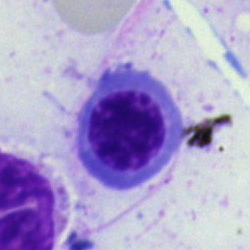

Bone marrow aspirate smear, cell at the center — nucleated red cell.